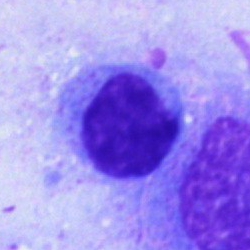 Impression → plasma cell.